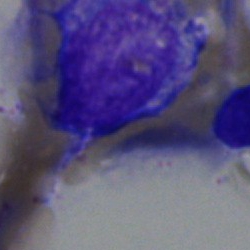
Bone marrow aspirate smear, cell at the center — artifact.